Bone marrow aspirate smear:
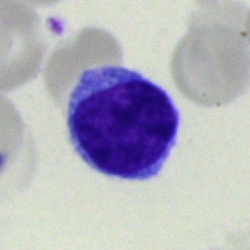 The cell shown is a lymphocyte.